Bone marrow smear. Cell of interest centered in the field — 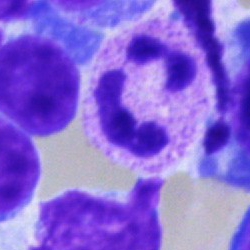Morphological class: segmented neutrophil.